Bone marrow aspirate smear — 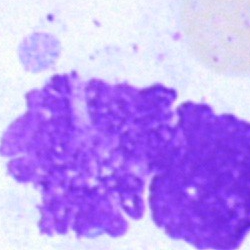

Classification — artefact.